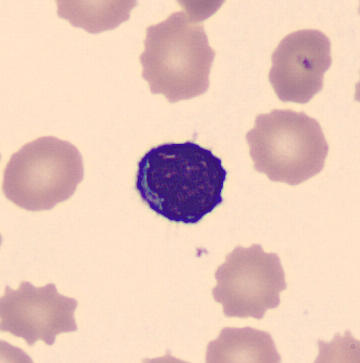Impression — lymphocyte.
Automated cell imaging (CellaVision DM96) · peripheral blood film.